Bone marrow aspirate smear: 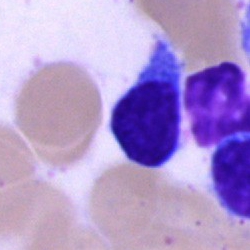
{"cell_type": "lymphocyte", "lineage": "lymphoid"}